Peripheral blood film.
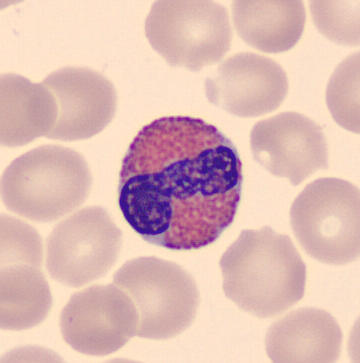
The cell shown is an eosinophilic granulocyte.